Bone marrow aspirate smear
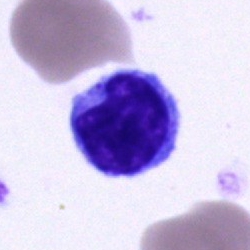

This is a blast.